Cell of interest centered in the field · bone marrow aspirate smear — 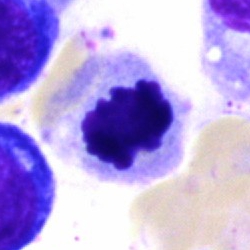Q: Which cell type is shown here?
A: It is an erythroblast.